Bone marrow smear; 250×250 px:
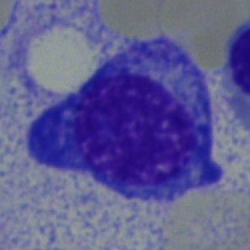
The cell shown is a plasmacyte.